Romanowsky-stained; peripheral blood film:
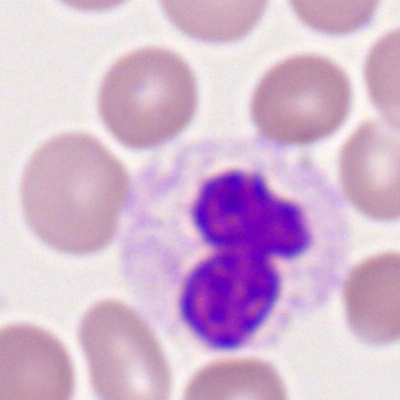 Q: What cell is this?
A: Segmented neutrophil.